Bone marrow smear
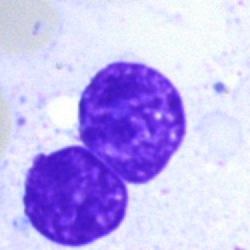
Artifact.